Bone marrow aspirate smear — 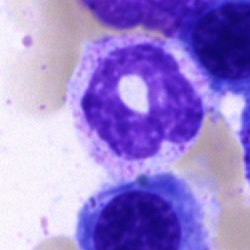 Specimen: bone marrow aspirate smear.
Morphological class: polymorphonuclear neutrophil.
Lineage: myeloid.